Bone marrow aspirate smear:
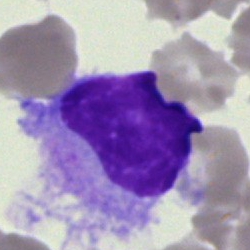
Cell: hairy cell.